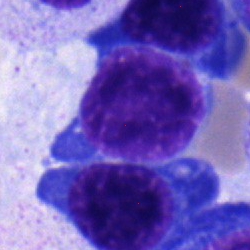 Q: What type of cell is this?
A: It is a nucleated red blood cell.